Bone marrow aspirate smear
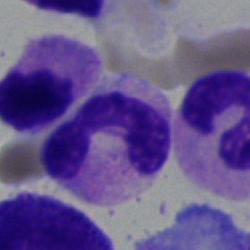
Q: What is shown here?
A: A polymorphonuclear neutrophil.